Bone marrow aspirate smear · 250×250
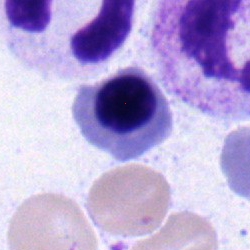

Morphology consistent with a nucleated red blood cell.